Bone marrow smear · May-Grünwald-Giemsa/Pappenheim stain
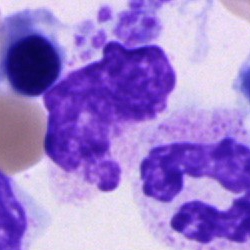A polymorphonuclear neutrophil.